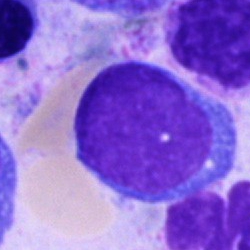

Morphology consistent with a blast.